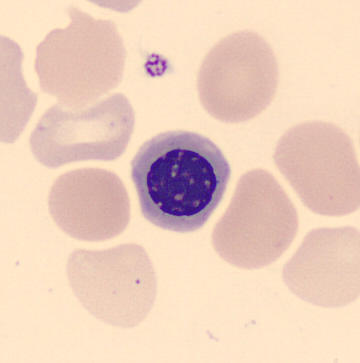Morphology → nucleated red cell.